May-Grünwald-Giemsa/Pappenheim stain · bone marrow aspirate smear · image size 250×250:
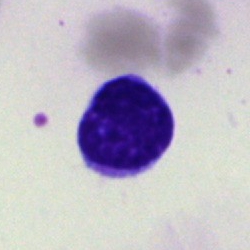
Showing a lymphocyte.